Pappenheim-stained; 250 by 250 pixels; bone marrow aspirate smear: 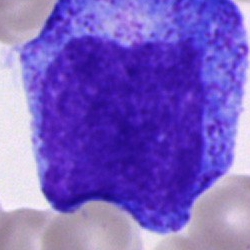Impression — promyelocyte.